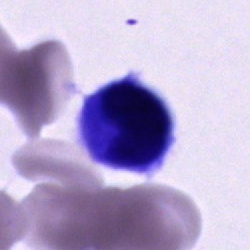An unidentifiable cell on a bone marrow smear.